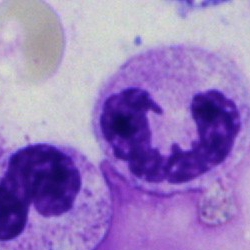
Classification = neutrophil (segmented).